MGG-stained; bone marrow smear: 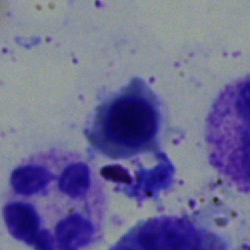

{"cell_type": "nucleated red blood cell", "lineage": "erythroid"}